Bone marrow smear.
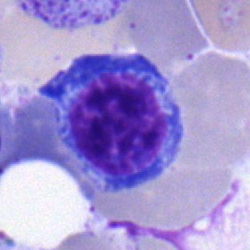

Cell — proerythroblast.